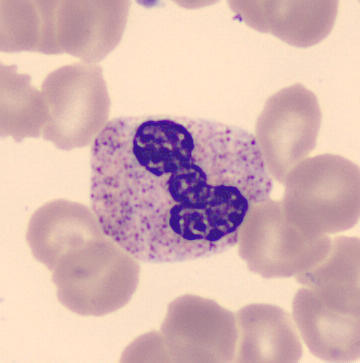Classification = neutrophil (segmented).
Image: Peripheral blood smear; 360×363 px.